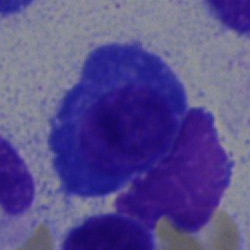

Specimen: bone marrow smear.
Classification: plasmacyte.
Lineage: lymphoid.